Bone marrow smear — 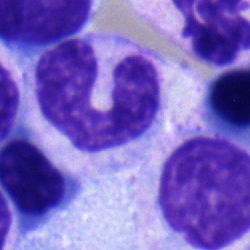
Q: Which cell type is shown here?
A: It is a band neutrophil.